Bone marrow smear
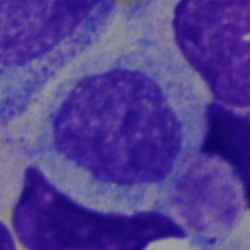
The classification is myelocyte.